Bone marrow smear:
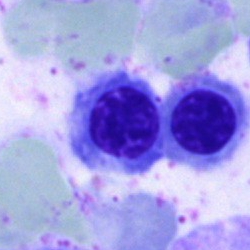Impression — erythroblast.